250 by 250 pixels. Bone marrow aspirate smear
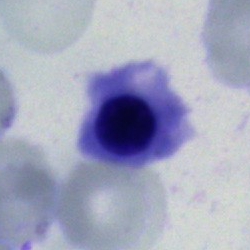
Cell type = nucleated red cell.